Bone marrow aspirate smear:
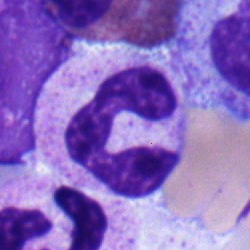
Eosinophil.